Bone marrow aspirate smear · brightfield microscopy, 40× oil immersion
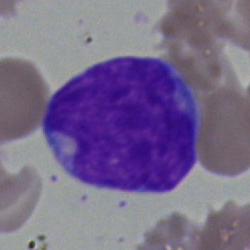

Cell — blast.